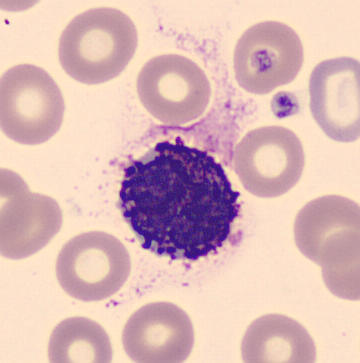

Cell: basophilic granulocyte. Acquisition: Peripheral blood film.